Bone marrow aspirate smear. 250×250 px: 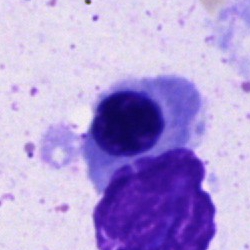 A normoblast.